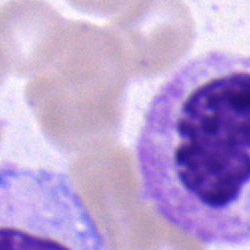Single-cell crop from a bone marrow smear: polymorphonuclear neutrophil.